Bone marrow aspirate smear
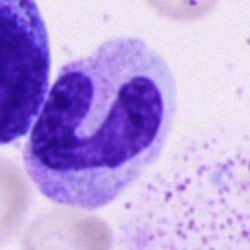Q: What cell is this?
A: It is a band-form neutrophil.